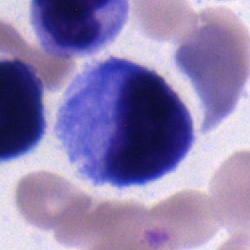
This is a metamyelocyte.